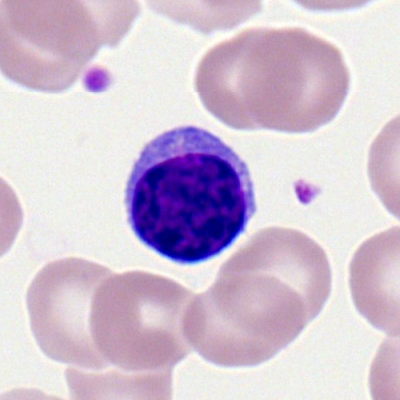

{"cell_type": "typical lymphocyte", "lineage": "lymphoid"}